Bone marrow aspirate smear — 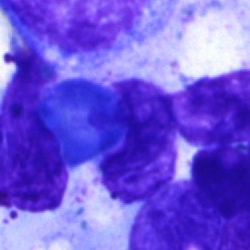Classification — artefact.